MGG-stained. Bone marrow smear
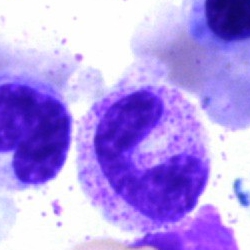 Morphology → segmented neutrophil.